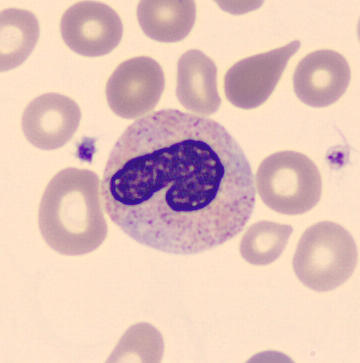
Image: Peripheral blood smear; cell of interest centered in the field; MGG stain. Cell type — neutrophil (band).